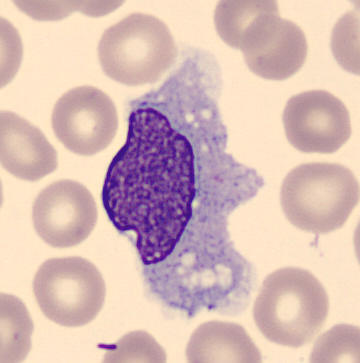
Morphology → monocyte.